Bone marrow aspirate smear · May-Grünwald-Giemsa stain — 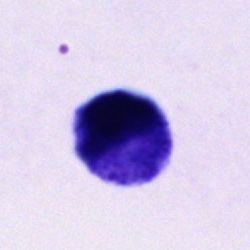 Unidentifiable cell.